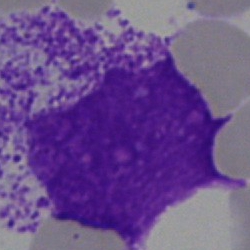
Morphology — artifact.